Image size 250×250 · 40× objective, oil immersion · bone marrow smear: 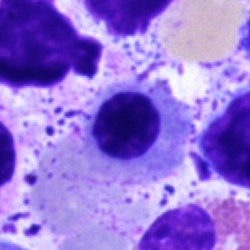Cell at the center identified as an erythroblast.